Brightfield, 40× oil-immersion objective. Bone marrow aspirate smear.
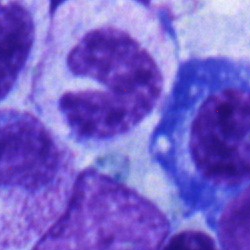

Q: Which cell type is shown here?
A: Band-form neutrophil.